Bone marrow aspirate smear.
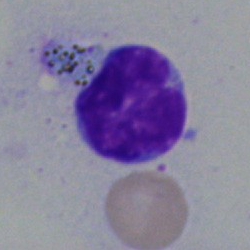

{"cell_type": "lymphocyte"}